Brightfield microscopy, 40× oil immersion; bone marrow aspirate smear: 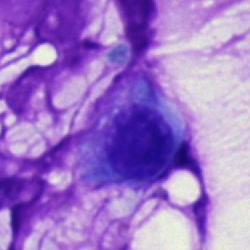 Q: What is the morphological classification of this cell?
A: It is a nucleated red cell.